Bone marrow smear:
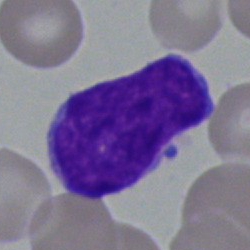
Specimen: bone marrow aspirate smear.
Morphological class: blast.